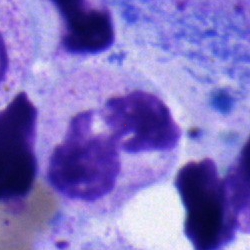 Bone marrow aspirate smear, cell at the center — neutrophil (segmented).